Bone marrow aspirate smear:
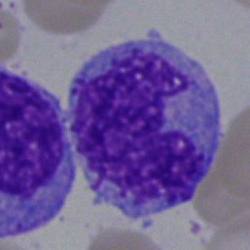The cell shown is a monocyte.